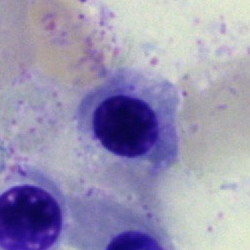

Specimen: bone marrow aspirate smear.
Morphological class: nucleated red blood cell.
Lineage: erythroid.